Bone marrow smear.
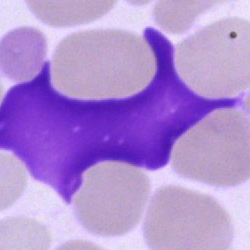Impression — artifact.